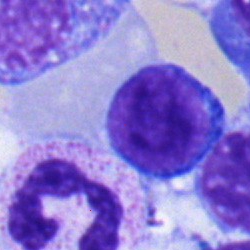 Q: Identify the cell.
A: This is a lymphocyte.